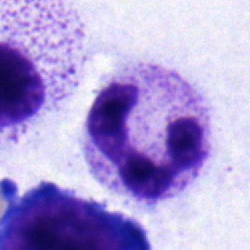Classification — segmented neutrophil.